Bone marrow smear. Brightfield, 40× oil-immersion objective
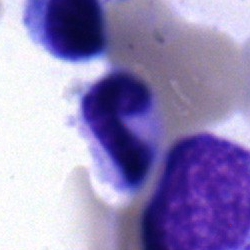

Specimen: bone marrow aspirate smear.
Cell type: stab cell.
Lineage: myeloid.